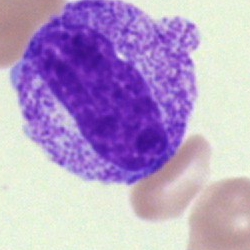Single-cell crop from a bone marrow smear: progranulocyte.